Bone marrow smear. 250 by 250 pixels
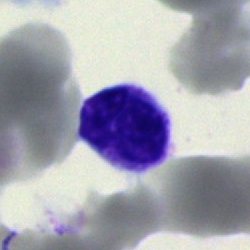
Cell type — myelocyte.